Bone marrow aspirate smear; May-Grünwald-Giemsa stain
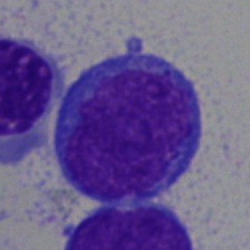 Cell at the center identified as a blast.